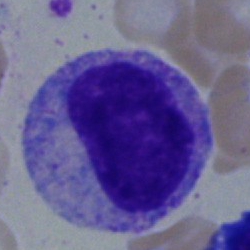
Q: What is the morphological classification of this cell?
A: A myelocyte.